Peripheral blood film.
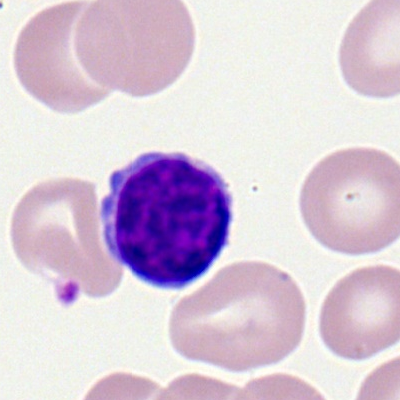 Specimen: peripheral blood film.
Cell type: lymphocyte.
Lineage: lymphoid.